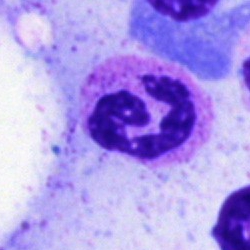Bone marrow smear showing a neutrophil (segmented).